Bone marrow aspirate smear: 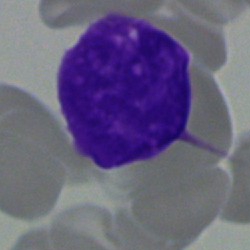 {"cell_type": "artifact"}